Brightfield microscopy, 40× oil immersion · bone marrow aspirate smear
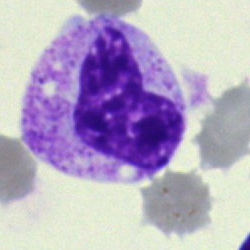

Band neutrophil.